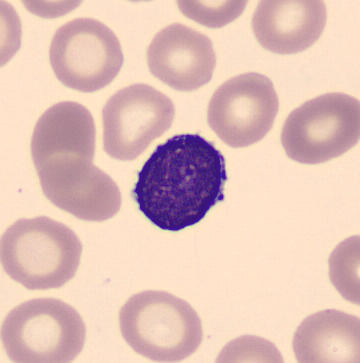 The cell is lymphocyte.